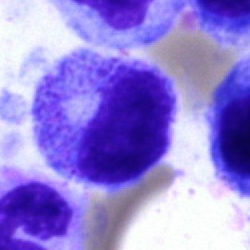

Morphological class: myelocyte.